Cropped around one cell. Bone marrow smear.
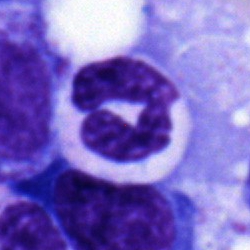
Impression — segmented neutrophil.